Bone marrow smear: 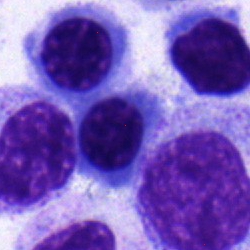Showing a normoblast.